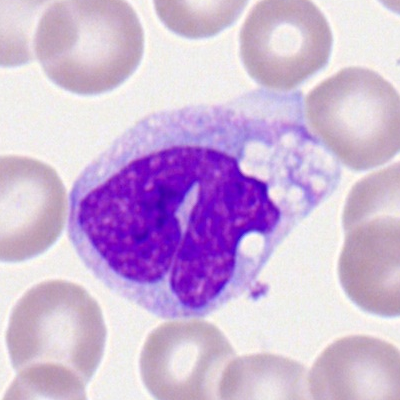
Morphology → monocyte.